Bone marrow smear:
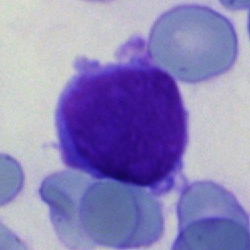Showing a blast cell.